Bone marrow aspirate smear · cropped around one cell — 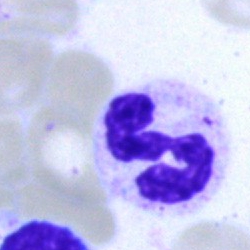 Morphological class — polymorphonuclear neutrophil.